MGG-stained. Brightfield, 40× oil-immersion objective. Bone marrow aspirate smear — 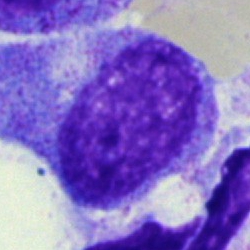 This is a progranulocyte.